Bone marrow aspirate smear · 250×250:
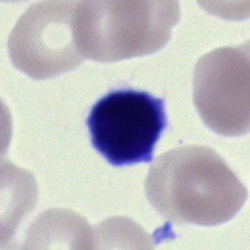

Cell at the center identified as a lymphocyte.